Bone marrow aspirate smear
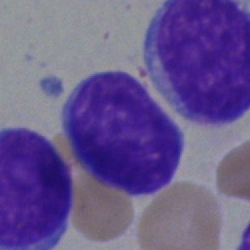Cell type = blast cell.